Single-cell crop. Brightfield, 40× oil-immersion objective. Bone marrow aspirate smear.
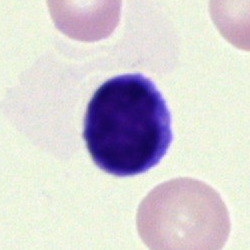
Specimen: bone marrow smear.
Morphological class: lymphocyte.